Bone marrow aspirate smear.
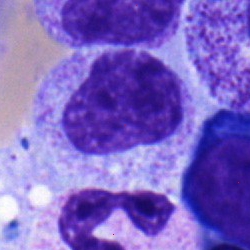Impression — myelocyte.